Brightfield microscopy, 40× oil immersion; bone marrow aspirate smear
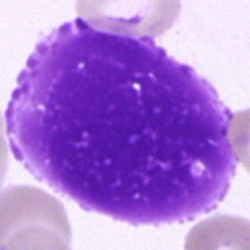 Q: What is shown here?
A: This is an artefact.